Bone marrow aspirate smear
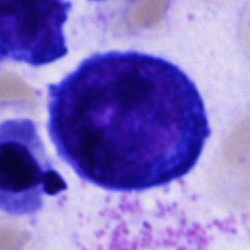
Morphology → pronormoblast.